M8 digital microscope (Precipoint), 100× oil immersion. Peripheral blood film. Romanowsky stain: 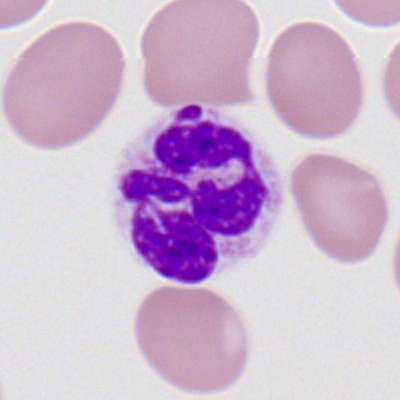
Morphological class — neutrophil (segmented).